May-Grünwald-Giemsa/Pappenheim stain; cropped around one cell; bone marrow aspirate smear — 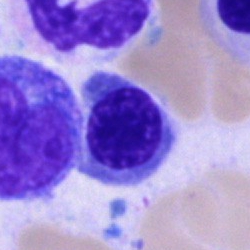

Specimen: bone marrow smear.
Cell: normoblast.
Lineage: erythroid.